40× objective, oil immersion; bone marrow smear: 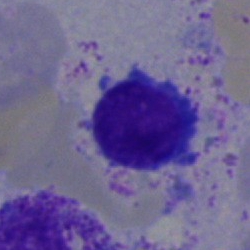 The cell shown is a lymphocyte.